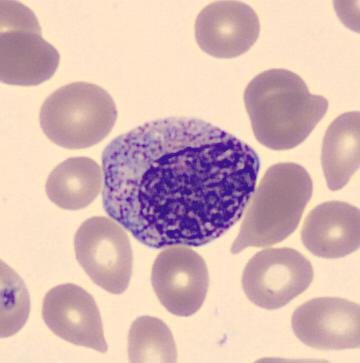 A myelocyte.
Preparation: MGG-stained · peripheral blood smear.